Peripheral blood smear · M8 digital microscope (Precipoint), 100× oil immersion — 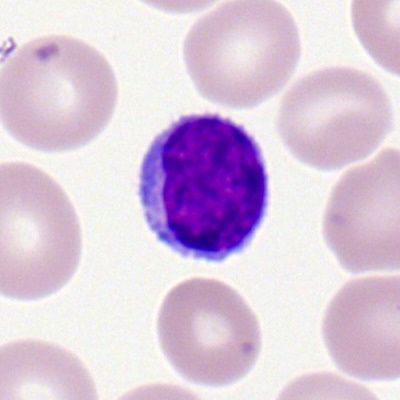

Morphological class: typical lymphocyte.